Bone marrow smear; brightfield microscopy, 40× oil immersion; image size 250×250.
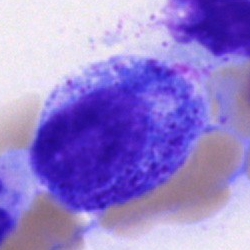

Showing a promyelocyte.